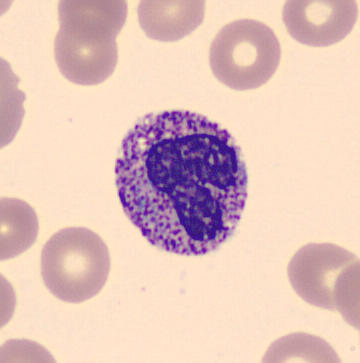
Q: What cell is this?
A: A metamyelocyte.

Image: Single-cell crop · peripheral blood film · CellaVision DM96 digital cell image.